Bone marrow aspirate smear — 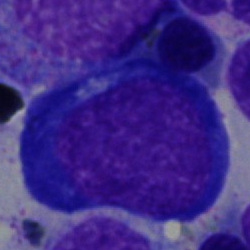
Impression — proerythroblast.